Bone marrow smear · brightfield microscopy, 40× oil immersion:
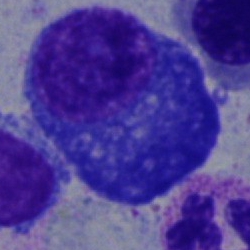
Specimen: bone marrow aspirate smear.
Cell: plasma cell.